Bone marrow smear — 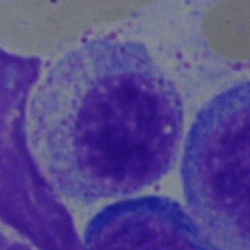 The cell shown is a myelocyte.